Bone marrow aspirate smear
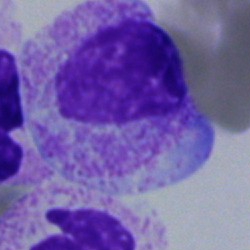 Myelocyte.